Bone marrow aspirate smear · Pappenheim-stained:
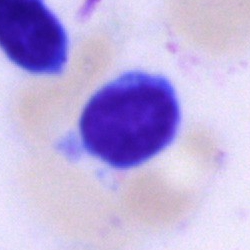
Specimen: bone marrow smear.
Cell type: lymphocyte.